Bone marrow aspirate smear:
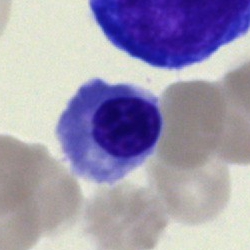Classification: nucleated red cell.